May-Grünwald-Giemsa stain; bone marrow aspirate smear.
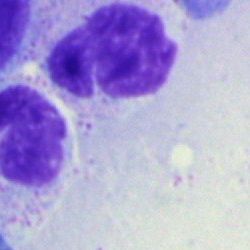

Morphology → unidentifiable cell.